Peripheral blood smear.
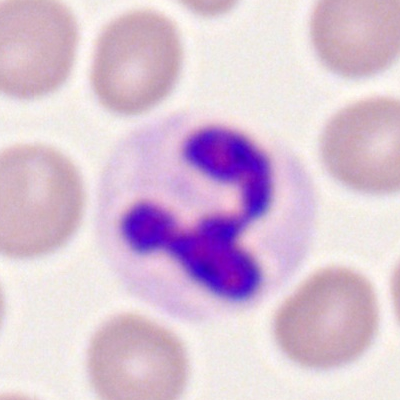
Specimen: peripheral blood smear.
Cell type: polymorphonuclear neutrophil.
Lineage: myeloid.